M8 digital microscope (Precipoint), 100× oil immersion. Peripheral blood smear
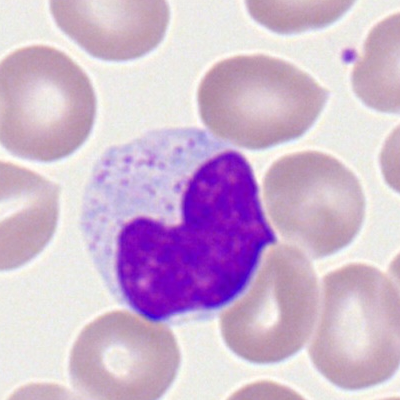
Morphology consistent with a lymphocyte.